250×250 px · bone marrow aspirate smear — 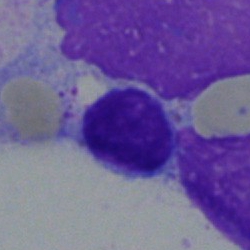

Classification — lymphocyte.